Image size 250×250 · bone marrow aspirate smear.
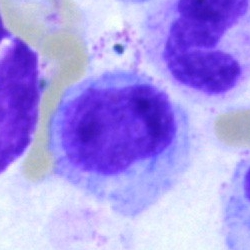Specimen: bone marrow smear.
Morphological class: lymphocyte.